Bone marrow smear.
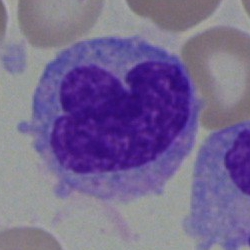
{"cell_type": "monocyte", "lineage": "myeloid"}